Peripheral blood smear.
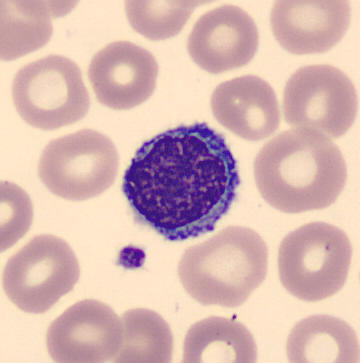

The cell type is lymphocyte.